Bone marrow smear. Single-cell crop.
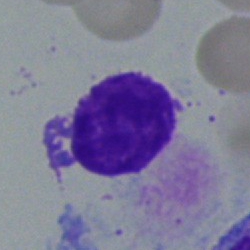
Cell type = artefact.